Single-cell crop. MGG-stained. Bone marrow smear: 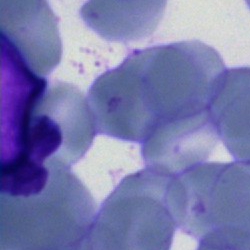
Artefact.